Bone marrow smear. May-Grünwald-Giemsa/Pappenheim stain. Brightfield, 40× oil-immersion objective — 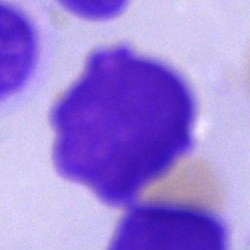{"cell_type": "artefact"}